Bone marrow smear. 40× oil immersion — 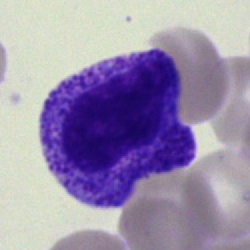
Specimen: bone marrow smear.
Cell type: promyelocyte.
Lineage: myeloid.